Peripheral blood smear — 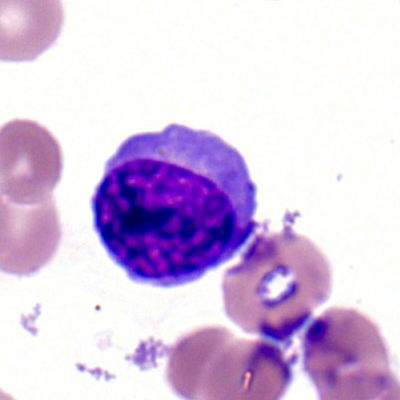 The cell shown is a lymphocyte.